Brightfield microscopy, 40× oil immersion · May-Grünwald-Giemsa stain · bone marrow aspirate smear:
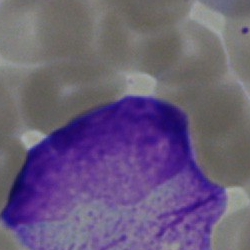Q: Identify the cell.
A: A cell with bundled Auer rods.